May-Grünwald-Giemsa stain; bone marrow aspirate smear.
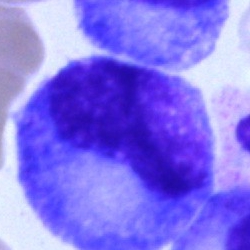

Progranulocyte.